Image size 250×250. Single-cell crop. Bone marrow smear
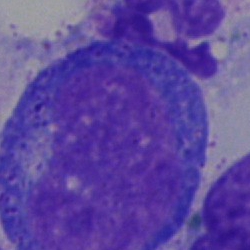

Q: What is the morphological classification of this cell?
A: It is a progranulocyte.